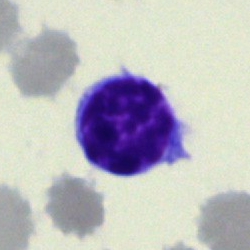
Specimen: bone marrow smear.
Cell type: lymphocyte.
Lineage: lymphoid.